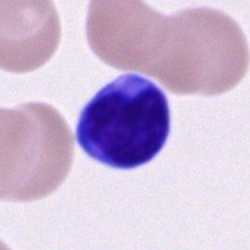
Lymphocyte.